Bone marrow aspirate smear:
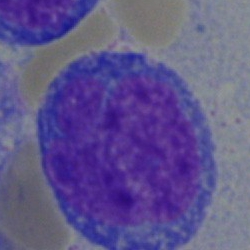
{"cell_type": "blast"}